Bone marrow aspirate smear · Pappenheim-stained.
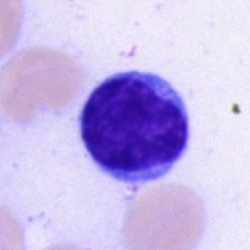

Q: What is shown here?
A: It is a lymphocyte.